Bone marrow aspirate smear — 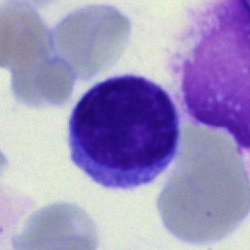
Q: What cell is this?
A: It is a lymphocyte.